Bone marrow smear.
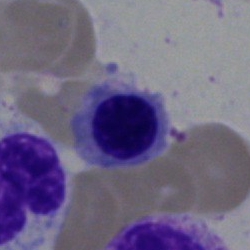 Showing a nucleated red cell.